Bone marrow smear; 250 by 250 pixels; May-Grünwald-Giemsa/Pappenheim stain.
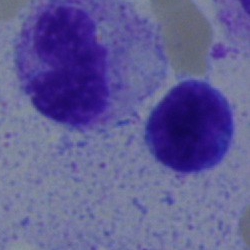

Lymphocyte.